250×250; single-cell crop; bone marrow aspirate smear.
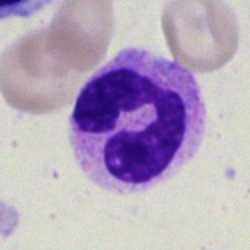 Showing a polymorphonuclear neutrophil.